Peripheral blood smear — 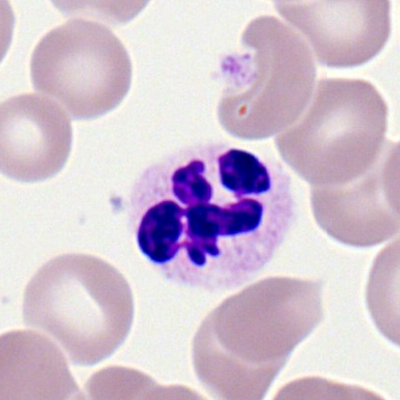 The cell is neutrophil (segmented).